May-Grünwald-Giemsa stain. Field centered on one cell. Bone marrow aspirate smear.
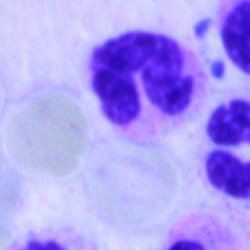
Specimen: bone marrow smear.
Classification: stab cell.